Bone marrow aspirate smear — 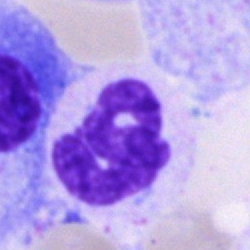 Impression → segmented neutrophil.